Bone marrow aspirate smear: 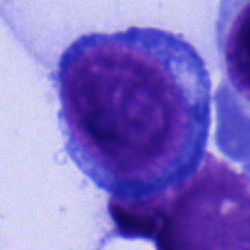 The classification is proerythroblast.